May-Grünwald-Giemsa stain · brightfield, 40× oil-immersion objective · bone marrow smear — 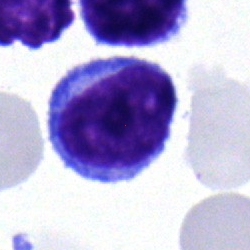This is a lymphocyte.